Bone marrow aspirate smear · cell of interest centered in the field · image size 250×250.
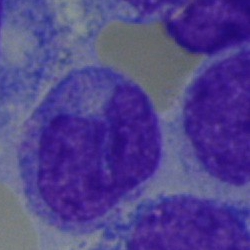Morphology → monocyte.